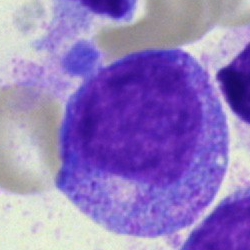{"cell_type": "progranulocyte"}